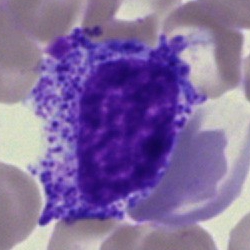The morphological class is progranulocyte.